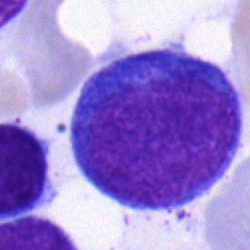 Specimen: bone marrow aspirate smear.
Classification: pronormoblast.
Lineage: erythroid.